M8 digital microscope (Precipoint), 100× oil immersion; Romanowsky-stained; peripheral blood film — 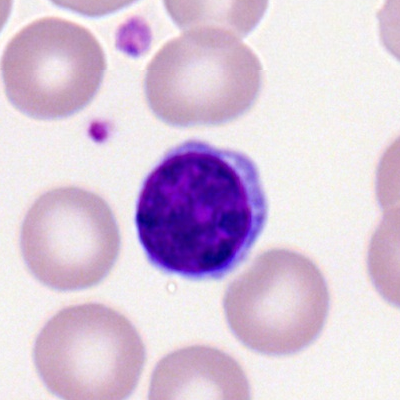 Q: Which cell type is shown here?
A: Lymphocyte.